Bone marrow smear
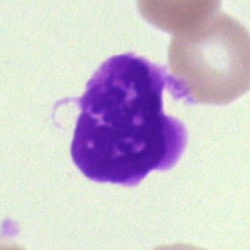The classification is artifact.